400 by 400 pixels. Peripheral blood smear — 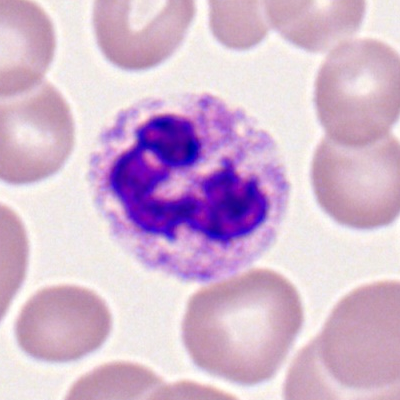Cell type: neutrophil (segmented).